Bone marrow aspirate smear. Image size 250×250
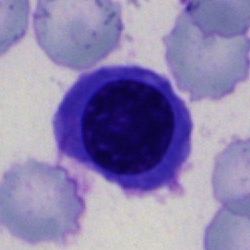
Specimen: bone marrow smear.
Classification: nucleated red cell.